Cell of interest centered in the field. Bone marrow aspirate smear: 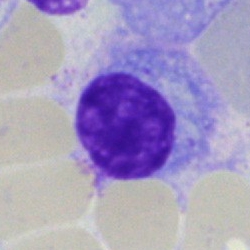
Cell type: plasma cell.